Bone marrow aspirate smear.
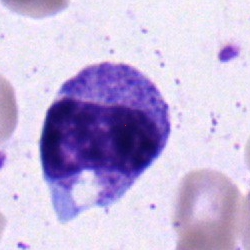 The morphological class is metamyelocyte.